Bone marrow smear. Cell of interest centered in the field
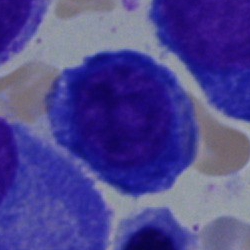Cell: proerythroblast.